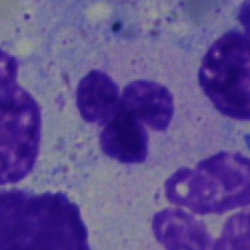Cell type: segmented neutrophil.